Brightfield, 40× oil-immersion objective; May-Grünwald-Giemsa stain; bone marrow smear: 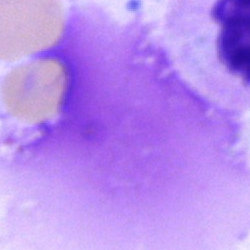The cell shown is an artefact.